Bone marrow aspirate smear.
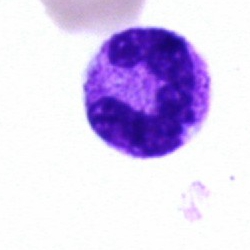The classification is polymorphonuclear neutrophil.